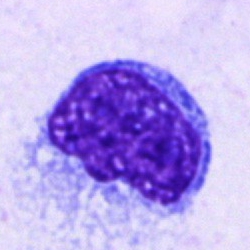The cell shown is a blast.